250 by 250 pixels. Bone marrow smear — 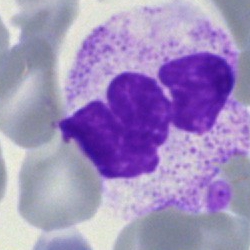

Cell at the center identified as a neutrophil (segmented).